Bone marrow smear. Single-cell crop: 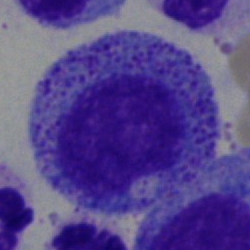

Q: Which cell type is shown here?
A: A promyelocyte.